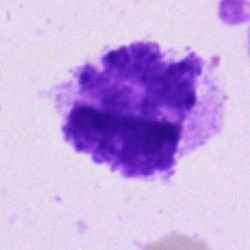The cell shown is an artifact.